Bone marrow aspirate smear. 250 by 250 pixels.
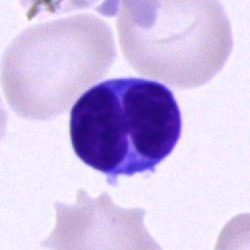Q: What is the morphological classification of this cell?
A: A lymphocyte.